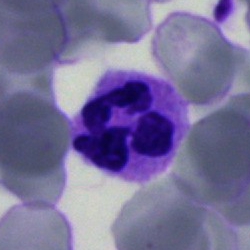

Specimen: bone marrow aspirate smear.
Cell type: segmented neutrophil.
Lineage: myeloid.